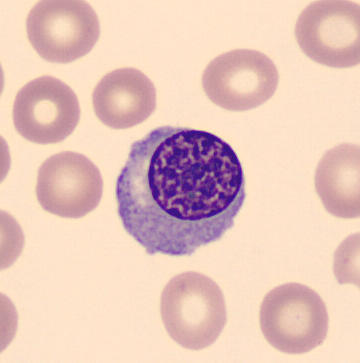Identified as a normoblast.